May-Grünwald-Giemsa/Pappenheim stain · 40× objective, oil immersion · bone marrow smear: 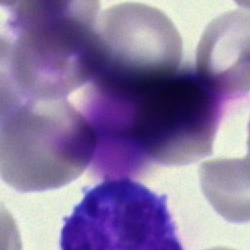This is an artifact.